Bone marrow aspirate smear.
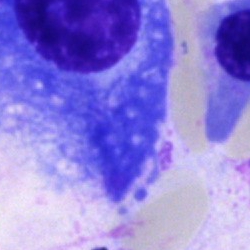This is a plasma cell.